Bone marrow aspirate smear:
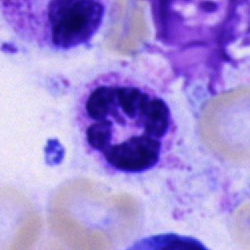Neutrophil (segmented).